Cropped around one cell; bone marrow smear:
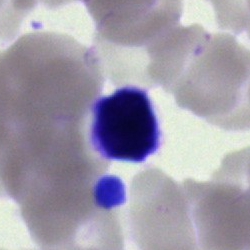Q: Which cell type is shown here?
A: It is a lymphocyte.